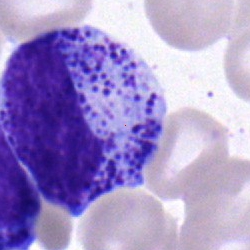

Q: What cell is this?
A: It is a metamyelocyte.